Bone marrow smear
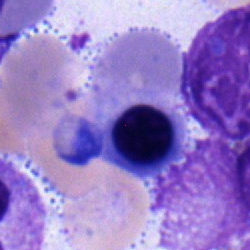 Q: What is shown here?
A: This is an erythroblast.